Pappenheim-stained; bone marrow aspirate smear.
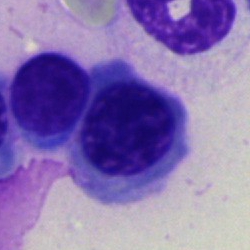Classification — normoblast.